Bone marrow aspirate smear · Pappenheim-stained:
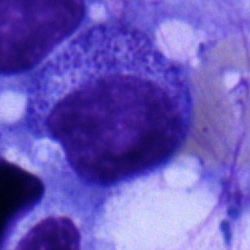

This is a progranulocyte.